40× oil immersion. Bone marrow smear. May-Grünwald-Giemsa stain.
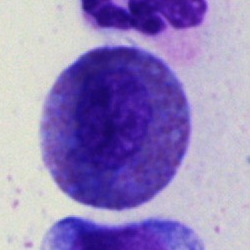Impression — eosinophilic granulocyte.